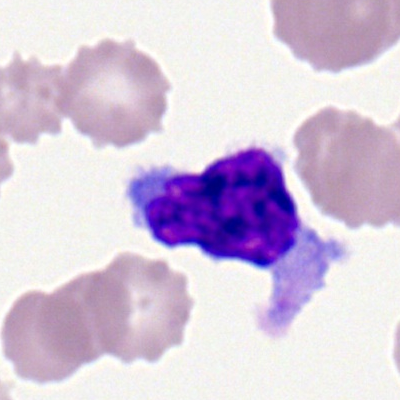 Cell at the center identified as a typical lymphocyte.